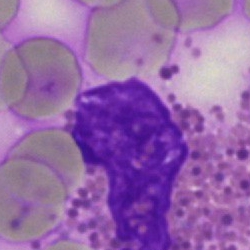 Q: What is shown here?
A: An artefact.